Bone marrow aspirate smear:
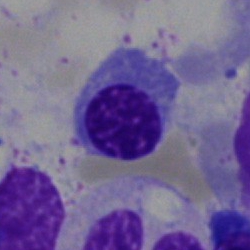

This is a nucleated red blood cell.